Bone marrow aspirate smear. Pappenheim-stained — 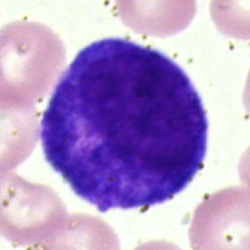
Cell: nucleated red blood cell.